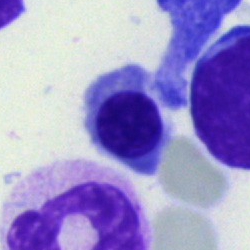
A nucleated red cell.